Bone marrow aspirate smear. 250 by 250 pixels — 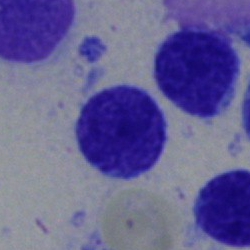
Q: What cell is this?
A: A lymphocyte.